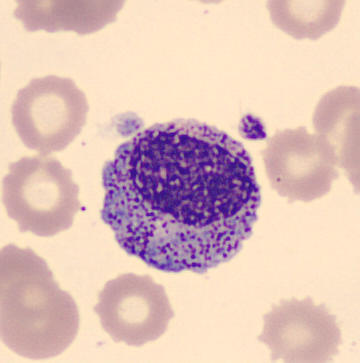
Q: Which cell type is shown here?
A: This is a myelocyte.
Acquisition: Field centered on one cell. Peripheral blood smear. CellaVision DM96 digital cell image.